Bone marrow smear.
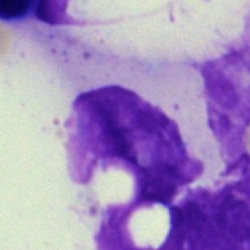

The cell type is artefact.